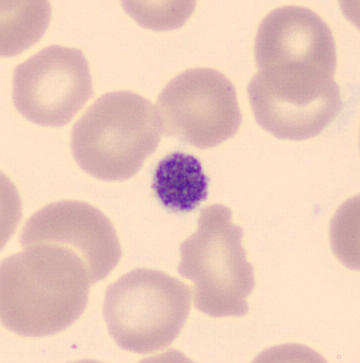 Classification: platelet.